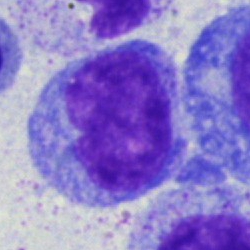
A monocyte on a bone marrow smear.